Bone marrow smear. 40× oil immersion: 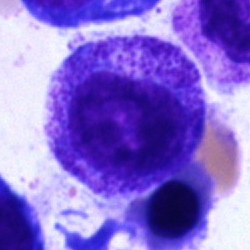Classification: promyelocyte.